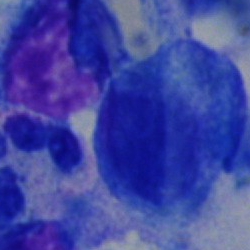Showing a plasma cell.